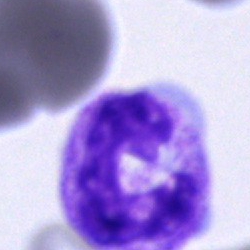 Morphological class — neutrophil (band).